250×250; Pappenheim-stained; bone marrow smear: 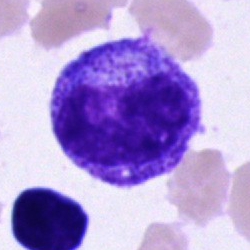Promyelocyte.